Bone marrow aspirate smear
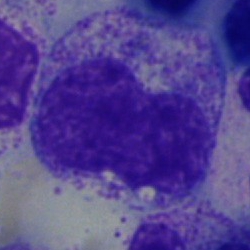
{"cell_type": "myelocyte"}